Bone marrow aspirate smear:
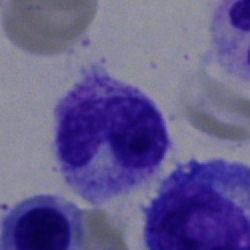 Cell type: band neutrophil.